Bone marrow aspirate smear · May-Grünwald-Giemsa/Pappenheim stain: 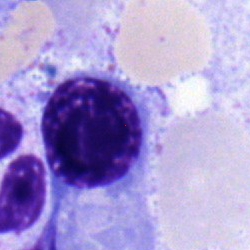Q: What is shown here?
A: It is a nucleated red cell.